250×250 px; bone marrow aspirate smear
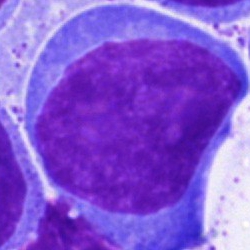
The cell shown is a blast.